Bone marrow smear · image size 250×250:
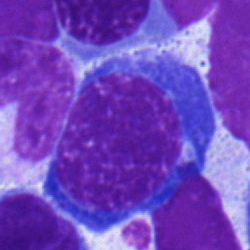

This is a normoblast.